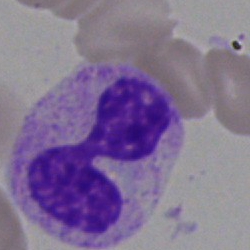Morphology consistent with a segmented neutrophil.